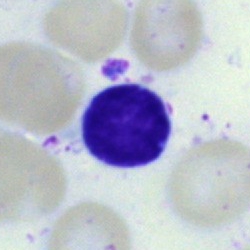
A lymphocyte.